Bone marrow smear:
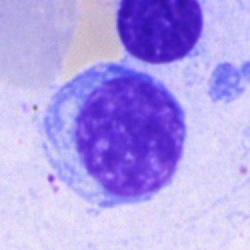Cell — lymphocyte.